Bone marrow smear; cropped around one cell: 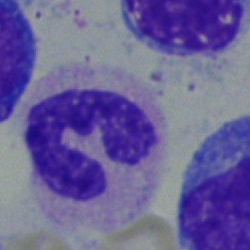 Q: What cell is this?
A: This is a stab cell.